250×250; bone marrow smear — 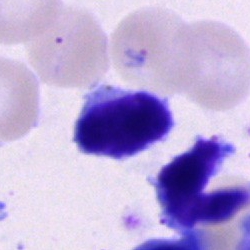

Cell type — lymphocyte.